250×250; bone marrow aspirate smear; brightfield, 40× oil-immersion objective — 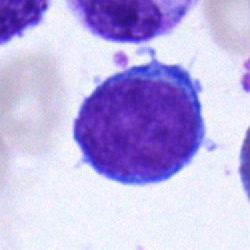 Morphology — lymphocyte.